Bone marrow smear. 40× objective, oil immersion — 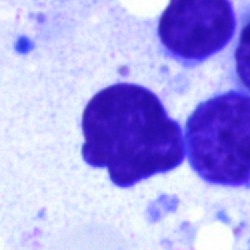

Impression → artefact.